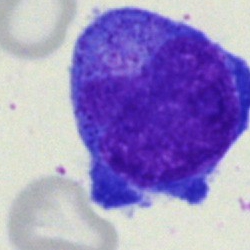
The classification is progranulocyte.